Bone marrow aspirate smear:
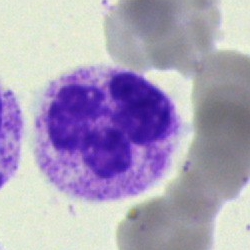Q: Which cell type is shown here?
A: Neutrophil (segmented).